250 by 250 pixels. Bone marrow smear:
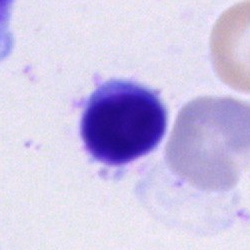
{"cell_type": "lymphocyte"}